Peripheral blood film — 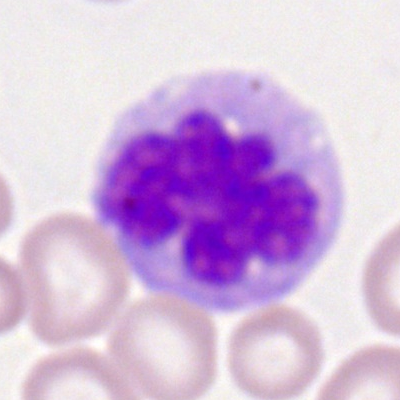{"cell_type": "monocyte", "lineage": "myeloid"}